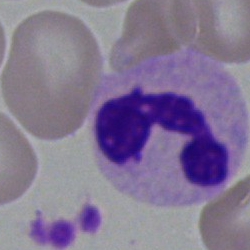
Morphological class — polymorphonuclear neutrophil.